40× oil immersion. Bone marrow smear.
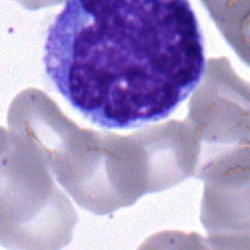 Morphology → monocyte.